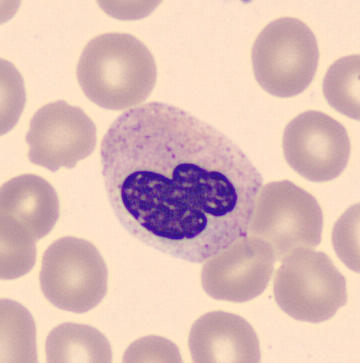 Identified as a polymorphonuclear neutrophil. Peripheral blood film.